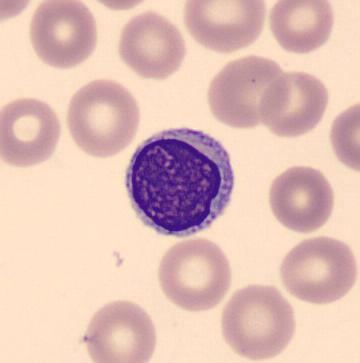
This is a lymphocyte.
Preparation: Peripheral blood smear.